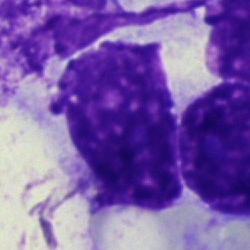 Cell — artifact.